40× oil immersion; bone marrow aspirate smear — 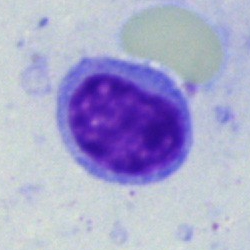Q: Identify the cell.
A: This is a lymphocyte.